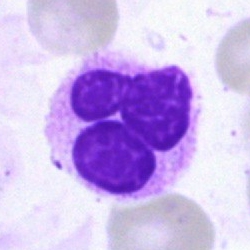
An artifact on a bone marrow smear.